Bone marrow smear: 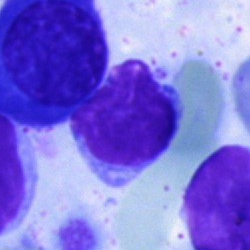Q: What is the morphological classification of this cell?
A: This is a lymphocyte.